Pappenheim-stained · field centered on one cell · bone marrow aspirate smear
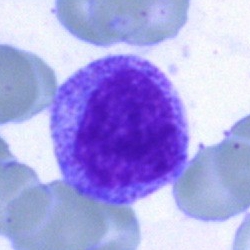Cell = promyelocyte.